Peripheral blood film; Romanowsky-type stain
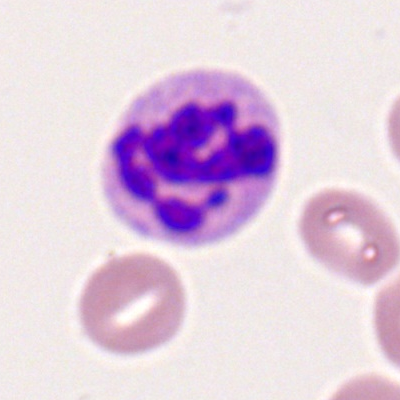
Specimen: peripheral blood smear.
Classification: polymorphonuclear neutrophil.